250×250. Bone marrow aspirate smear — 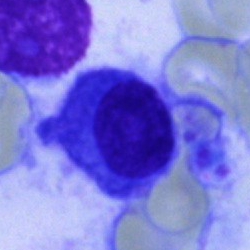
The cell is plasmacyte.